Cropped around one cell; brightfield microscopy, 40× oil immersion; bone marrow aspirate smear:
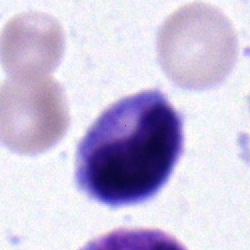
The cell shown is a metamyelocyte.